Bone marrow aspirate smear.
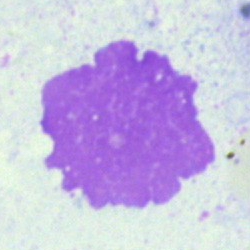
Artefact.